Bone marrow aspirate smear
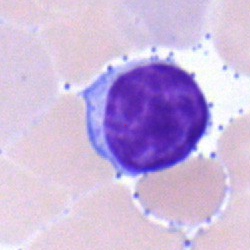The morphological class is lymphocyte.